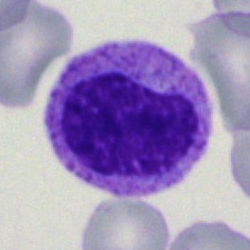
Bone marrow smear showing a myelocyte.